Image size 250×250. Bone marrow smear: 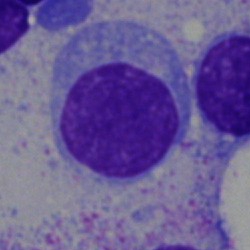The cell shown is a lymphocyte.